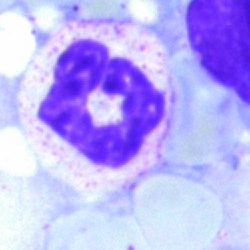The cell shown is a segmented neutrophil.